Bone marrow smear.
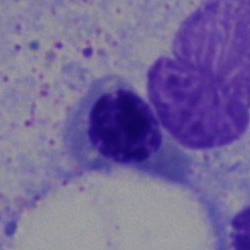

Specimen: bone marrow aspirate smear.
Morphological class: erythroblast.